100× oil immersion, 14.14 px/µm. Peripheral blood smear:
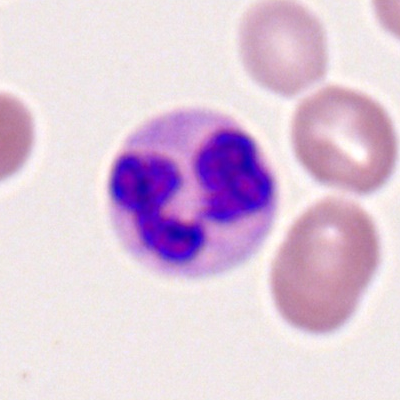This is a segmented neutrophil.